MGG-stained. Bone marrow aspirate smear
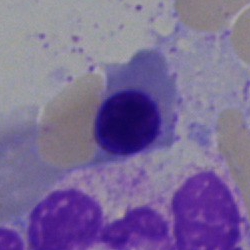 Cell at the center identified as an erythroblast.